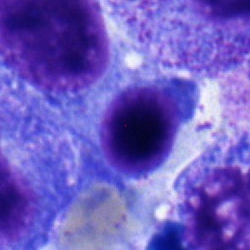Bone marrow aspirate smear, cell at the center — nucleated red blood cell.